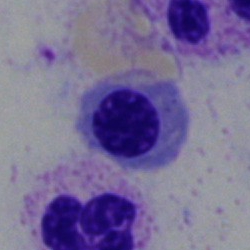Q: What cell is this?
A: A nucleated red blood cell.